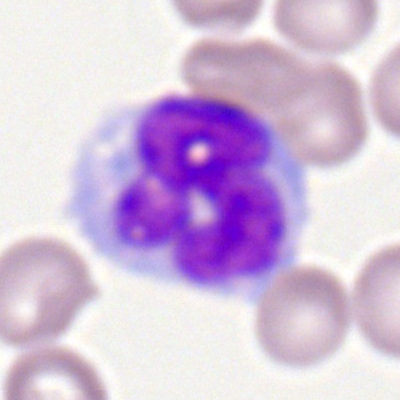

Specimen: peripheral blood smear.
Classification: monocyte.